Peripheral blood smear · Romanowsky-stained — 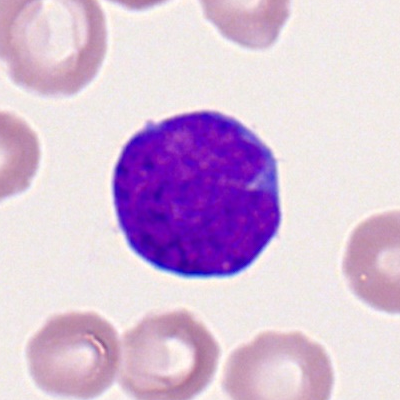
Showing a myeloid blast.